Bone marrow smear.
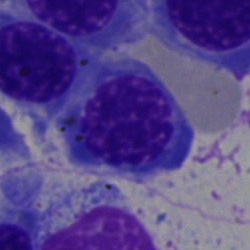

Nucleated red cell.